Bone marrow aspirate smear.
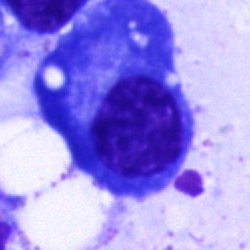Specimen: bone marrow smear.
Cell: plasmacyte.
Lineage: lymphoid.